Bone marrow smear
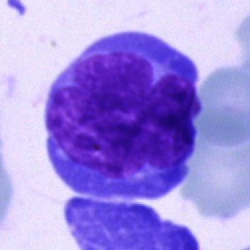

Morphology consistent with a blast.